Bone marrow smear; 40× objective, oil immersion; MGG-stained: 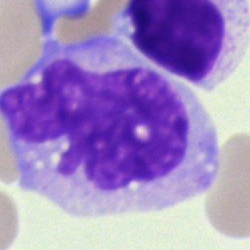Q: Identify the cell.
A: A monocyte.